Bone marrow aspirate smear — 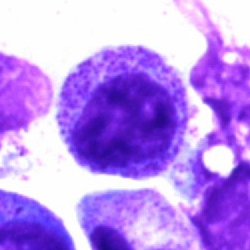Cell at the center identified as a myelocyte.